Bone marrow smear.
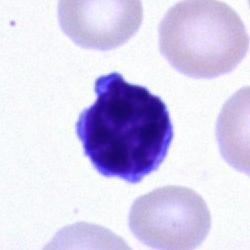
Cell at the center identified as a lymphocyte.